Single-cell crop · 250×250 · bone marrow smear:
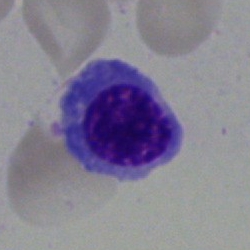
This is a normoblast.